Cropped around one cell · peripheral blood smear — 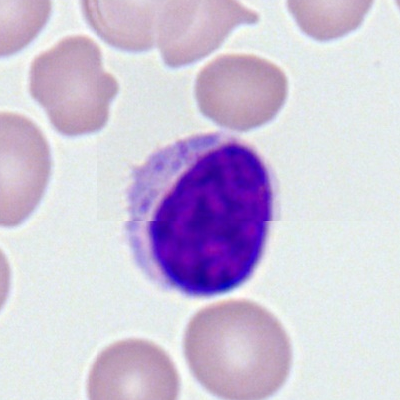Morphology consistent with a lymphocyte.